Bone marrow smear: 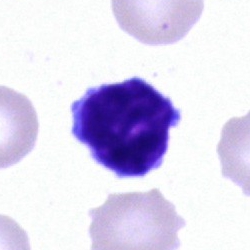 Morphology consistent with a lymphocyte.